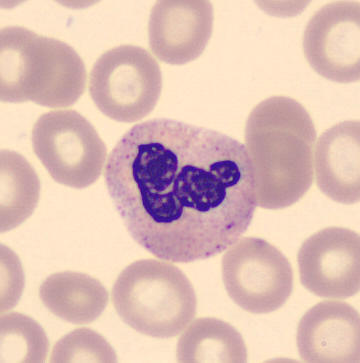

Peripheral blood smear.
Showing a neutrophil (segmented).